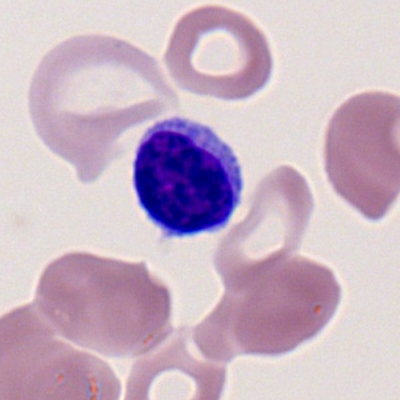 Peripheral blood film, cell at the center — lymphocyte.